Single-cell crop · 40× oil immersion · bone marrow smear — 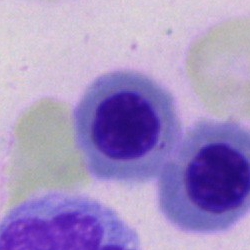Morphology consistent with an erythroblast.